Bone marrow smear. Cropped around one cell.
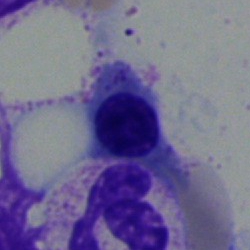
Cell type = nucleated red blood cell.